Bone marrow aspirate smear · 40× oil immersion · May-Grünwald-Giemsa/Pappenheim stain: 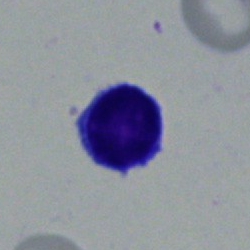 Q: What is the morphological classification of this cell?
A: Lymphocyte.